Bone marrow smear: 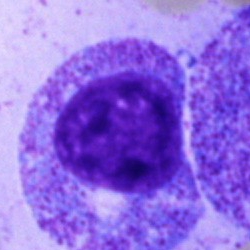
Showing a promyelocyte.